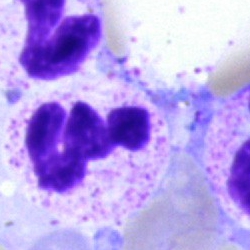Single-cell crop from a bone marrow smear: polymorphonuclear neutrophil.